Bone marrow smear. Cell of interest centered in the field: 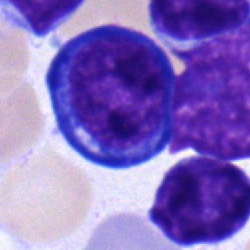The cell shown is a plasmacyte.